Bone marrow aspirate smear: 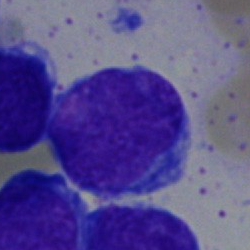A blast.